Cell of interest centered in the field; bone marrow smear; image size 250×250: 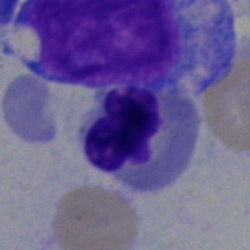 Nucleated red blood cell.